May-Grünwald-Giemsa stain. Bone marrow smear. Brightfield, 40× oil-immersion objective — 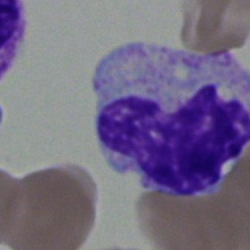

The cell shown is a monocyte.